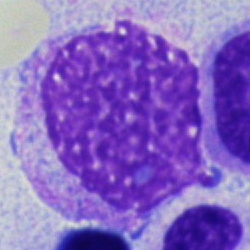Specimen: bone marrow smear.
Classification: artifact.